MGG-stained. Bone marrow smear
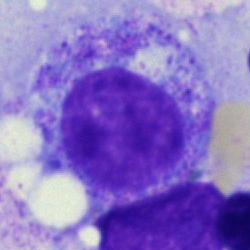Showing a promyelocyte.